Cropped around one cell. Bone marrow aspirate smear — 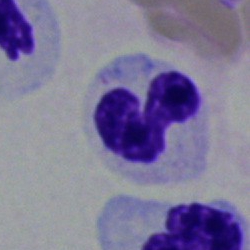

Cell type: polymorphonuclear neutrophil.